Bone marrow aspirate smear: 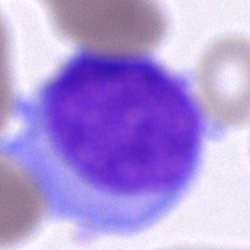

Q: Which cell type is shown here?
A: It is a blast cell.